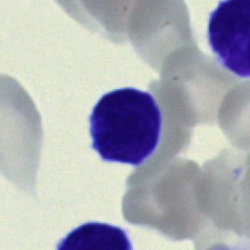 Cell type: lymphocyte.